May-Grünwald-Giemsa/Pappenheim stain · bone marrow smear
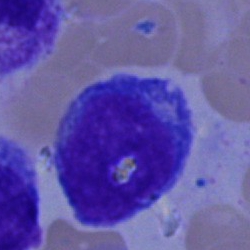
Q: What type of cell is this?
A: A proerythroblast.